Bone marrow smear
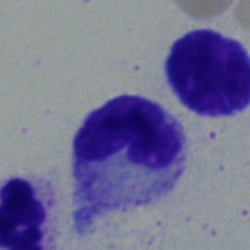Cell — neutrophil (band).